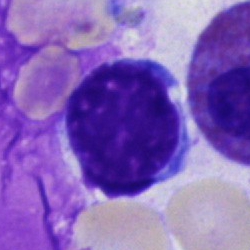 Q: Identify the cell.
A: A polymorphonuclear neutrophil.